Bone marrow aspirate smear. Brightfield, 40× oil-immersion objective.
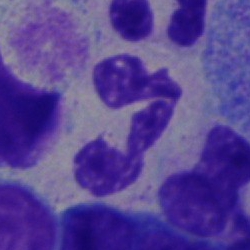
Cell type = polymorphonuclear neutrophil.